Bone marrow smear. May-Grünwald-Giemsa/Pappenheim stain
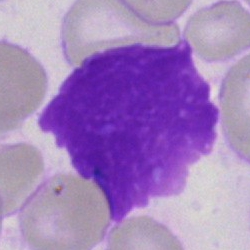
Artifact.